Peripheral blood smear:
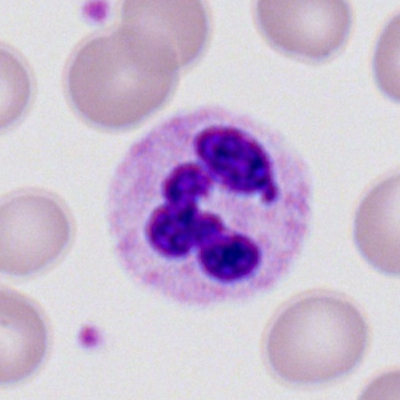Cell — polymorphonuclear neutrophil.